Bone marrow aspirate smear. 40× objective, oil immersion: 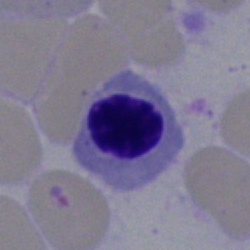 Classification: erythroblast.